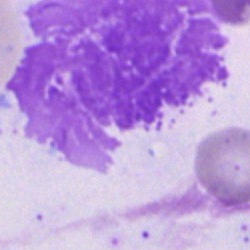 Q: What is shown here?
A: Artefact.